Bone marrow smear. 250×250.
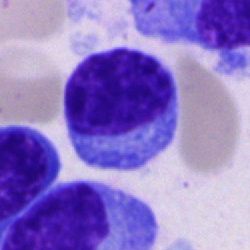 Q: Which cell type is shown here?
A: This is a plasma cell.